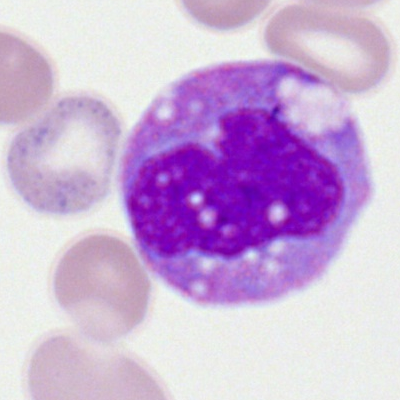 Q: What is the morphological classification of this cell?
A: This is a monocyte.